Bone marrow smear
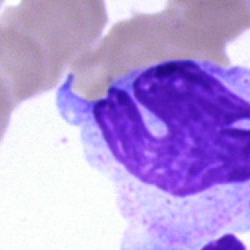Impression → monocyte.